Bone marrow smear: 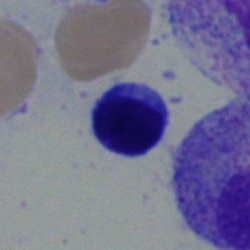
Q: What is shown here?
A: This is a lymphocyte.